Bone marrow aspirate smear: 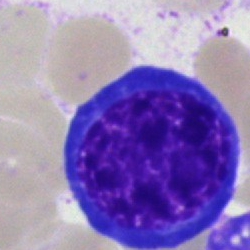 Specimen: bone marrow aspirate smear.
Cell type: nucleated red blood cell.
Lineage: erythroid.